Bone marrow smear. 250 by 250 pixels
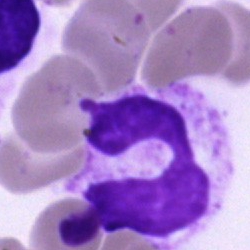 A segmented neutrophil.